Single-cell crop · peripheral blood smear · 400 by 400 pixels:
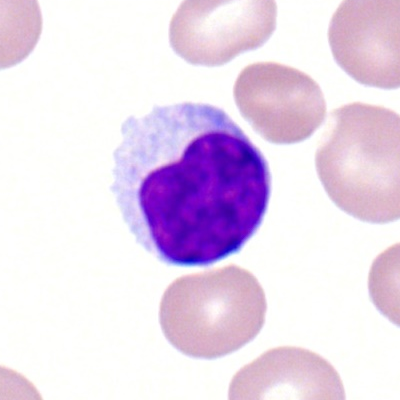 Impression — lymphocyte.